Bone marrow aspirate smear: 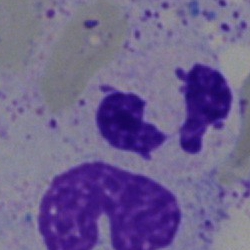Classification = polymorphonuclear neutrophil.